250 by 250 pixels; 40× objective, oil immersion; bone marrow smear: 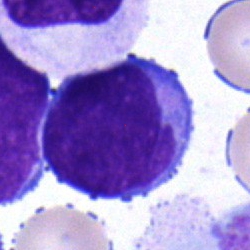
Morphology consistent with a blast.